May-Grünwald-Giemsa stain. Bone marrow smear
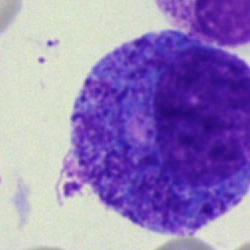
{"cell_type": "progranulocyte", "lineage": "myeloid"}